40× oil immersion. Bone marrow smear:
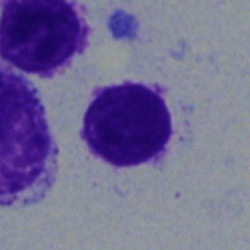 Q: What is shown here?
A: Artefact.